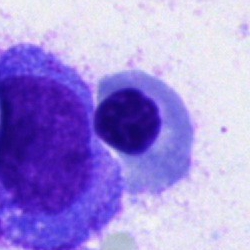

Morphology → nucleated red cell.